Bone marrow aspirate smear · MGG-stained · cropped around one cell
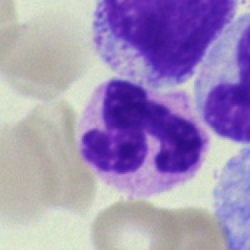

Classification — neutrophil (segmented).